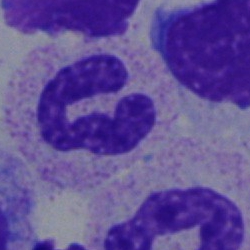

Classification: neutrophil (segmented).